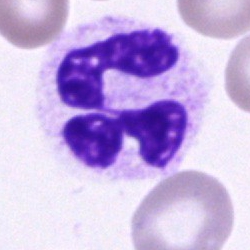 The morphological class is segmented neutrophil.